Image size 250×250. 40× oil immersion. Bone marrow aspirate smear:
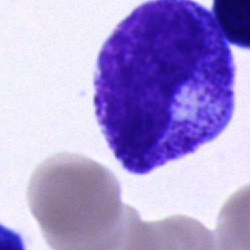
Showing a promyelocyte.